Bone marrow smear.
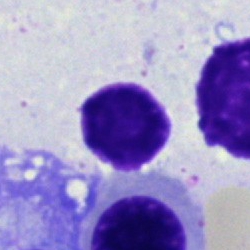

Morphology consistent with an artefact.